Bone marrow aspirate smear; MGG-stained — 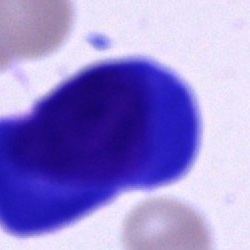
Morphology — plasma cell.